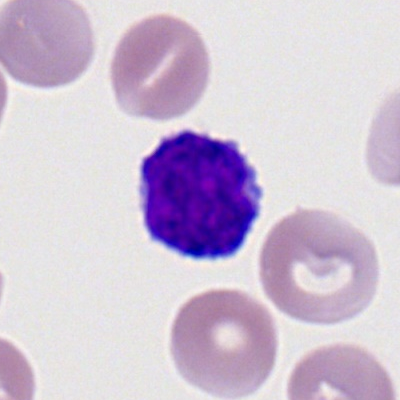

Morphology — typical lymphocyte.